Bone marrow aspirate smear
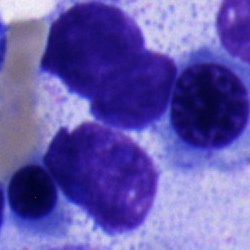Nucleated red cell.